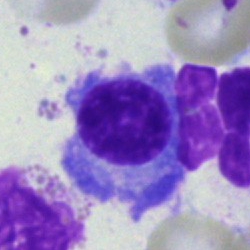
Showing a plasmacyte.